40× oil immersion. Bone marrow smear. 250×250 px: 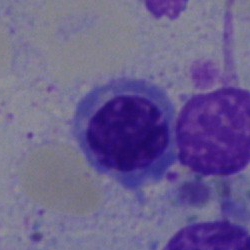 Cell: normoblast.